Peripheral blood film: 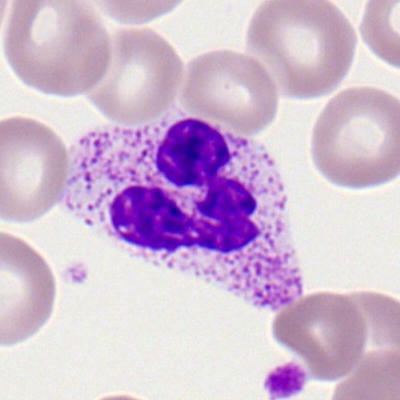

The cell shown is a segmented neutrophil.